Image size 250×250; bone marrow smear; brightfield microscopy, 40× oil immersion:
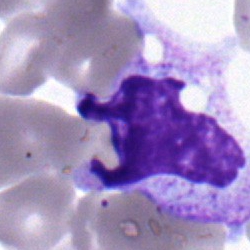

The cell is polymorphonuclear neutrophil.